Romanowsky-stained; peripheral blood smear: 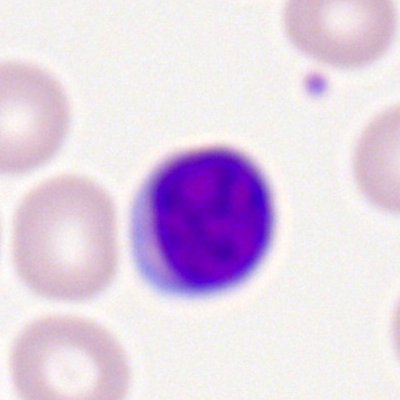
Impression — lymphocyte.